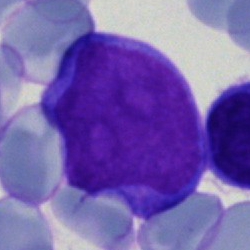Classification — blast.